250×250 px · bone marrow smear
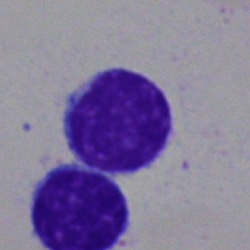 Morphological class = lymphocyte.